Bone marrow smear · 250×250 · 40× objective, oil immersion:
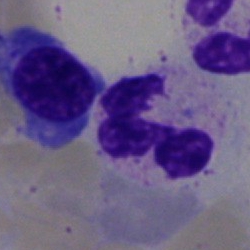

Cell = segmented neutrophil.